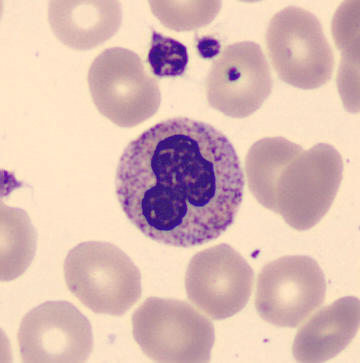
Morphology → neutrophil (band).